Bone marrow aspirate smear. Cropped around one cell: 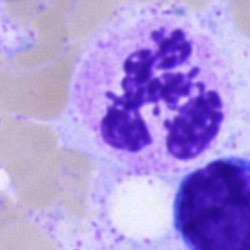Morphological class = polymorphonuclear neutrophil.